250×250. Bone marrow aspirate smear. 40× objective, oil immersion: 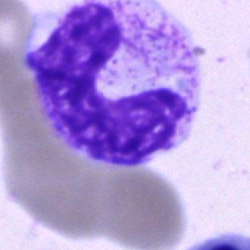

This is a neutrophil (band).